Bone marrow aspirate smear:
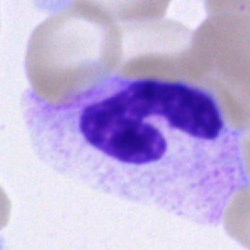
A band-form neutrophil.